May-Grünwald-Giemsa stain; bone marrow smear; cell of interest centered in the field: 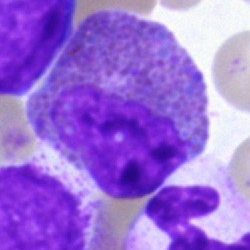Showing an eosinophilic granulocyte.